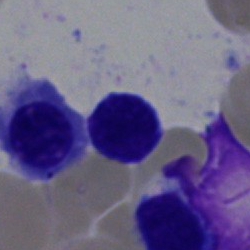
Q: What cell is this?
A: It is a lymphocyte.